Bone marrow smear; May-Grünwald-Giemsa/Pappenheim stain — 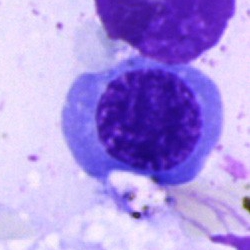 Q: What is the morphological classification of this cell?
A: It is a nucleated red blood cell.